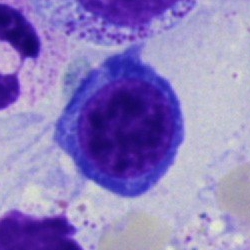Q: What cell is this?
A: A nucleated red cell.